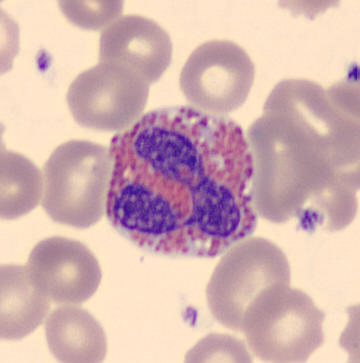360×363; peripheral blood film.
Q: What is the morphological classification of this cell?
A: It is an eosinophilic granulocyte.